Bone marrow smear — 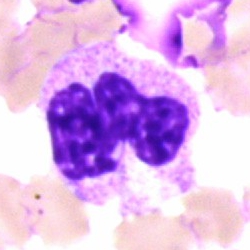
Classification — polymorphonuclear neutrophil.